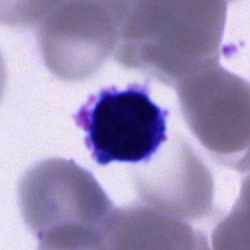 Impression → artifact.